Bone marrow smear · cropped around one cell: 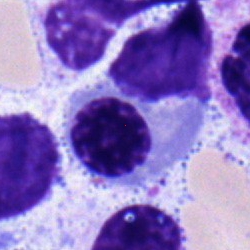 Erythroblast.